Brightfield, 40× oil-immersion objective · bone marrow smear · cropped around one cell
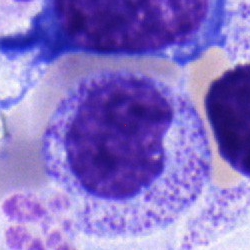
A myelocyte.